40× objective, oil immersion; bone marrow smear; 250×250 px
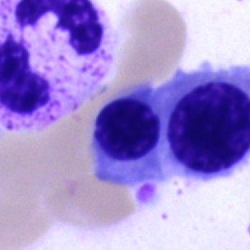

Q: Identify the cell.
A: Normoblast.